Single-cell crop; bone marrow aspirate smear; brightfield, 40× oil-immersion objective: 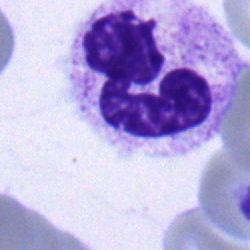 {"cell_type": "neutrophil (segmented)", "lineage": "myeloid"}